Peripheral blood smear
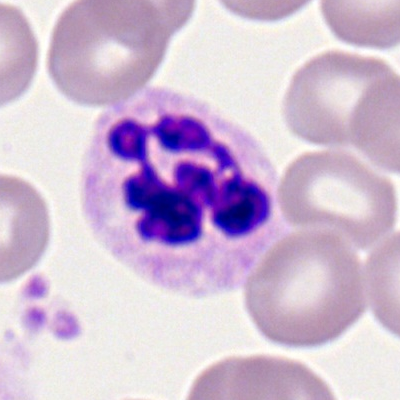

Specimen: peripheral blood smear.
Cell: neutrophil (segmented).
Lineage: myeloid.